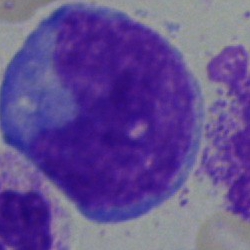 Impression → blast.